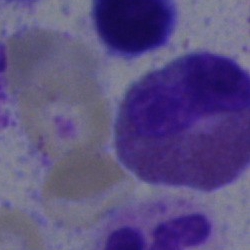

{"cell_type": "eosinophil", "lineage": "myeloid"}